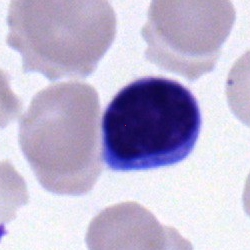Cell: lymphocyte.